May-Grünwald-Giemsa/Pappenheim stain · cropped around one cell · bone marrow smear — 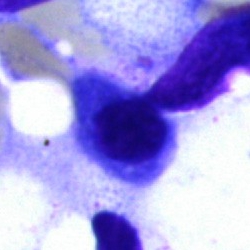
Q: Identify the cell.
A: It is a nucleated red blood cell.